MGG-stained. Image size 250×250. Bone marrow aspirate smear
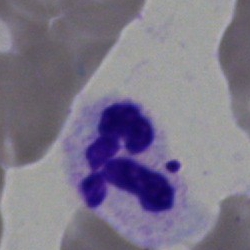 The cell is polymorphonuclear neutrophil.